Bone marrow aspirate smear · 40× oil immersion — 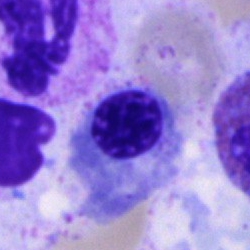Cell: normoblast.